40× oil immersion; bone marrow smear; single-cell crop.
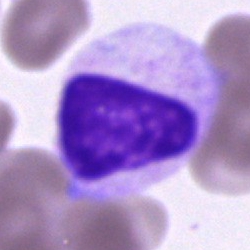

Unidentifiable cell.